40× objective, oil immersion · bone marrow smear
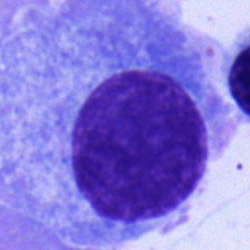 Q: Which cell type is shown here?
A: Plasmacyte.